Bone marrow smear; single-cell crop; brightfield, 40× oil-immersion objective.
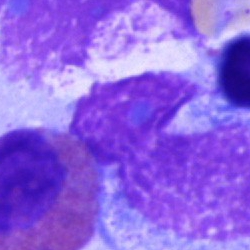
{"cell_type": "artifact"}